Bone marrow aspirate smear. 250 by 250 pixels. MGG-stained
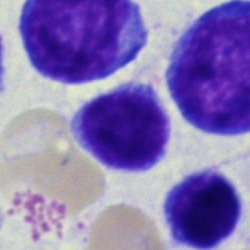

Morphology consistent with a lymphocyte.